Bone marrow smear; cropped around one cell
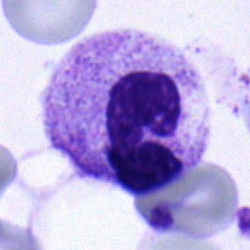Impression — band-form neutrophil.